Peripheral blood film; image size 400×400
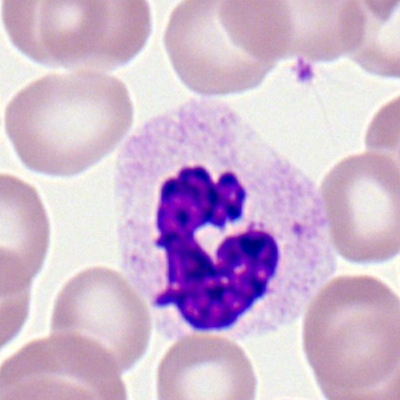Cell at the center identified as a segmented neutrophil.